Bone marrow smear · 40× oil immersion:
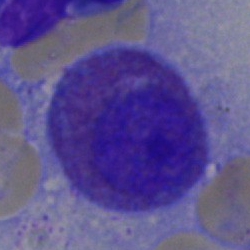

Q: What type of cell is this?
A: An eosinophilic granulocyte.